Bone marrow smear — 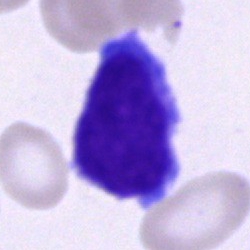

A lymphocyte.